400×400 px · field centered on one cell · peripheral blood film
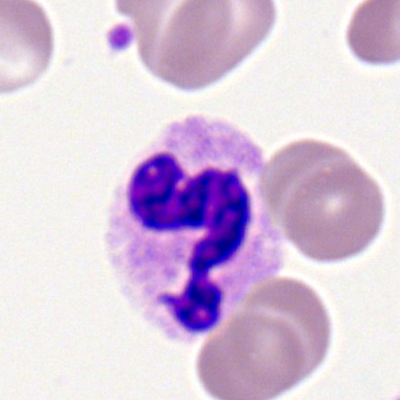 Q: What is shown here?
A: Segmented neutrophil.